May-Grünwald-Giemsa stain · bone marrow aspirate smear.
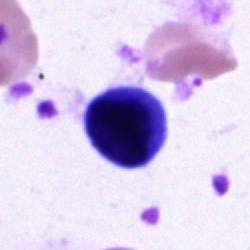
Cell at the center identified as a lymphocyte.